Bone marrow aspirate smear · 40× oil immersion: 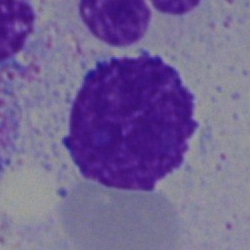

Classification = artifact.